Bone marrow aspirate smear. 40× objective, oil immersion — 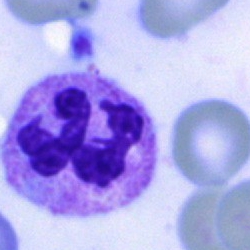 Morphology consistent with a segmented neutrophil.